Bone marrow aspirate smear — 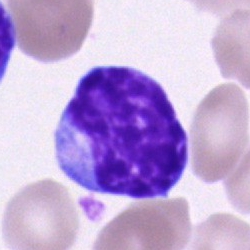Impression → blast cell.